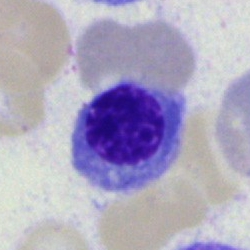Cell = normoblast.